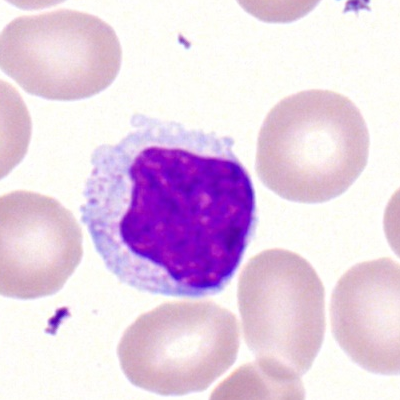 Peripheral blood smear showing a typical lymphocyte.